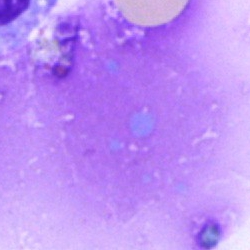Impression → artefact.